Bone marrow smear.
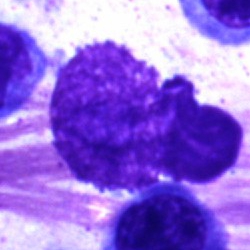 {"cell_type": "artefact"}